40× objective, oil immersion · bone marrow smear
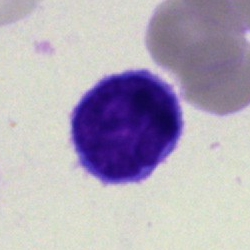
Cell type = lymphocyte.